Bone marrow aspirate smear:
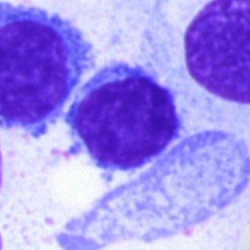 Morphology consistent with a lymphocyte.